Peripheral blood film:
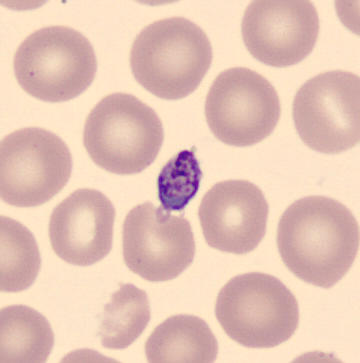
Platelet (thrombocyte).